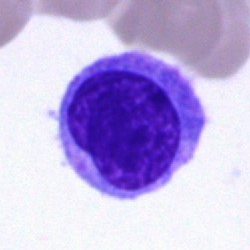Q: Which cell type is shown here?
A: This is a blast cell.